Bone marrow aspirate smear
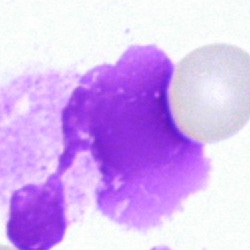 Showing an artifact.